Peripheral blood smear:
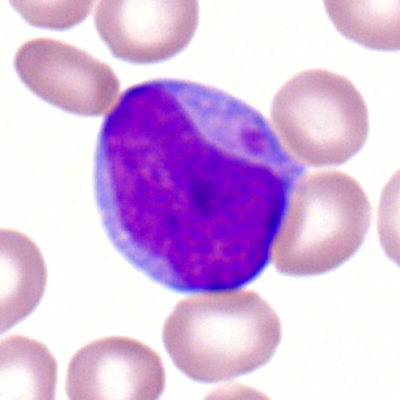

Morphology consistent with a myeloblast.